Bone marrow aspirate smear · May-Grünwald-Giemsa/Pappenheim stain: 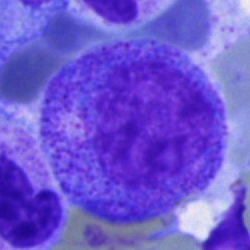
Showing a progranulocyte.